Bone marrow smear.
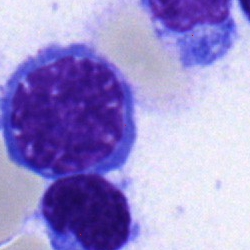 The classification is erythroblast.